Cell of interest centered in the field; bone marrow aspirate smear; 250×250 px
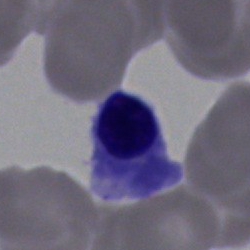Classification — nucleated red blood cell.